250×250; bone marrow smear.
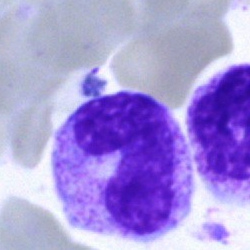
Morphology → stab cell.